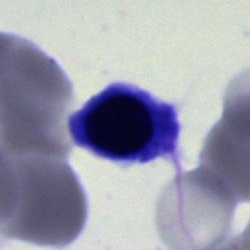Morphology consistent with a nucleated red cell.